Peripheral blood film; 100× oil immersion, 14.14 px/µm: 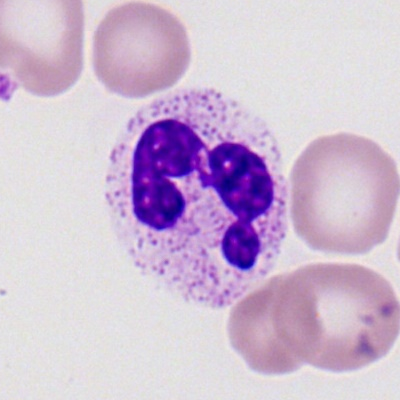

Cell at the center identified as a neutrophil (segmented).